Brightfield, 40× oil-immersion objective; bone marrow smear:
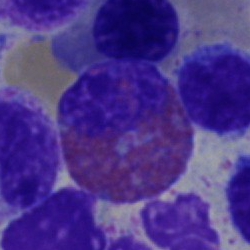 Specimen: bone marrow smear.
Morphological class: eosinophilic granulocyte.
Lineage: myeloid.